MGG-stained; bone marrow aspirate smear:
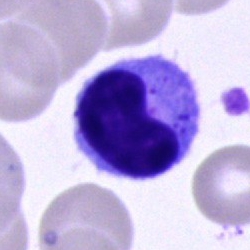Morphology — unidentifiable cell.